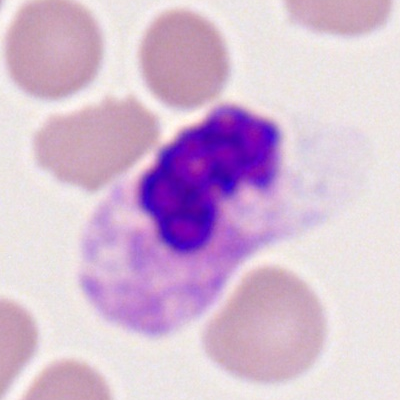

Cell type: neutrophil (segmented).